Bone marrow aspirate smear — 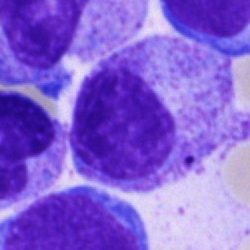Q: What type of cell is this?
A: Myelocyte.